Bone marrow aspirate smear: 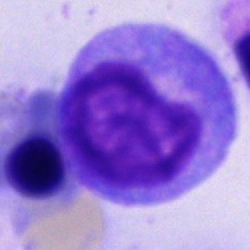
Cell at the center identified as a progranulocyte.